Single-cell crop; bone marrow smear:
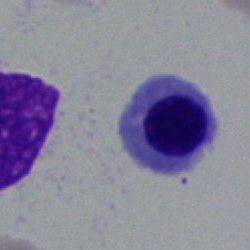

A normoblast.